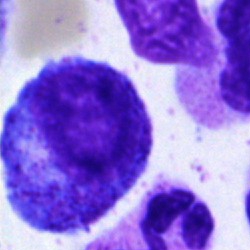

Cell at the center identified as a progranulocyte.